Bone marrow aspirate smear
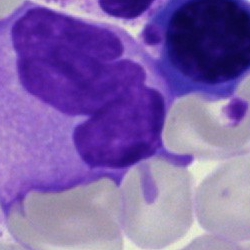
The cell shown is an artefact.